250×250 px; bone marrow smear; field centered on one cell — 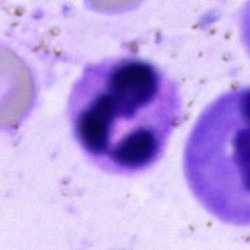

Morphological class — neutrophil (segmented).